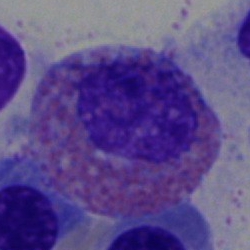
Cell — eosinophilic granulocyte.